Bone marrow smear: 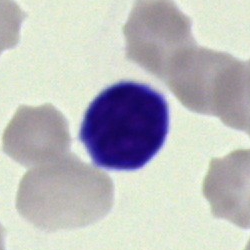

Showing an unidentifiable cell.